Bone marrow smear: 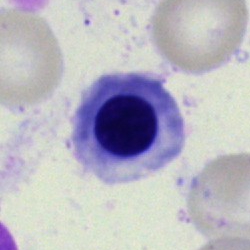

A nucleated red blood cell.